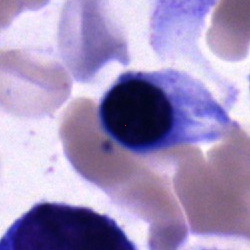Nucleated red blood cell.